Cropped around one cell; 40× objective, oil immersion; bone marrow smear:
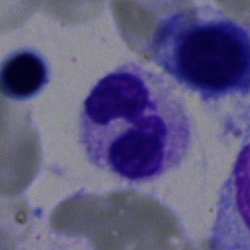

Specimen: bone marrow smear.
Classification: neutrophil (segmented).
Lineage: myeloid.